Brightfield, 40× oil-immersion objective · bone marrow aspirate smear:
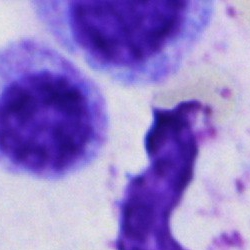
Specimen: bone marrow smear.
Classification: myelocyte.